MGG-stained · bone marrow smear: 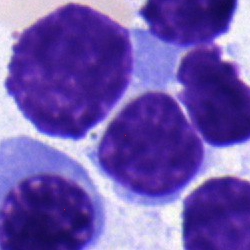A lymphocyte.